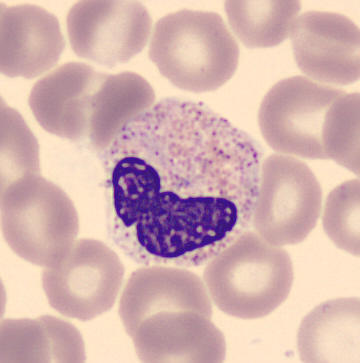Cell — neutrophil (band).